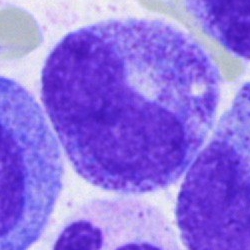
A metamyelocyte.